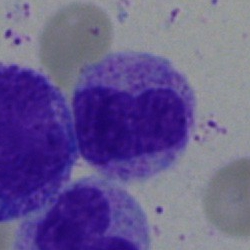Specimen: bone marrow aspirate smear.
Classification: metamyelocyte.
Lineage: myeloid.